Bone marrow smear:
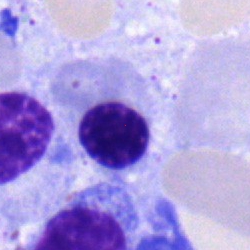
Cell at the center identified as a normoblast.